Bone marrow aspirate smear:
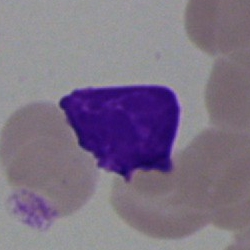
The cell shown is an artifact.